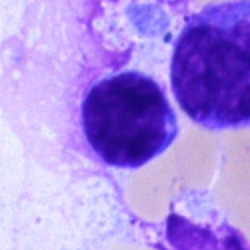Classification: lymphocyte.